Bone marrow smear — 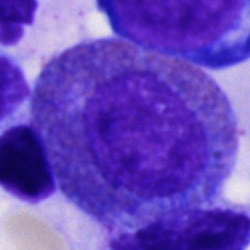 Showing an eosinophil.